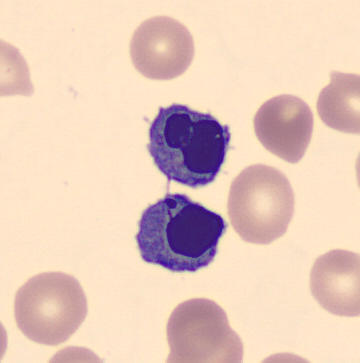 Erythroblast.

Acquisition: May-Grünwald-Giemsa-stained · peripheral blood film · 360×363 px.